Single-cell crop; Romanowsky stain; peripheral blood film
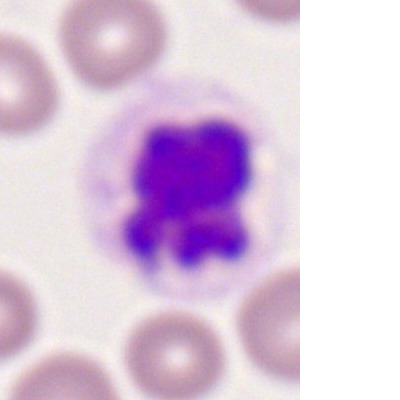Q: What is the morphological classification of this cell?
A: A neutrophil (segmented).